Single-cell crop; bone marrow aspirate smear — 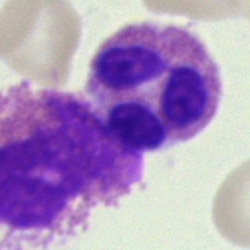 An eosinophilic granulocyte.